Peripheral blood smear
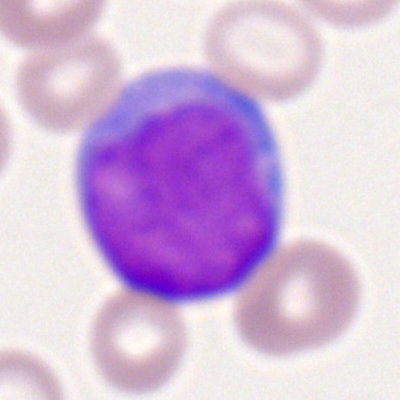Morphology — myeloblast.